400×400 px. Peripheral blood film: 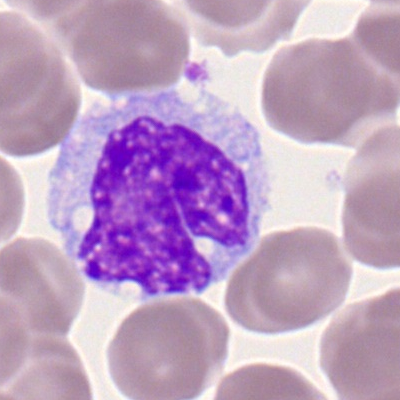

Showing a monocyte.